Bone marrow aspirate smear; 40× oil immersion — 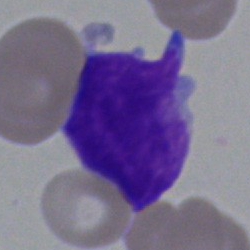Blast cell.